Bone marrow aspirate smear.
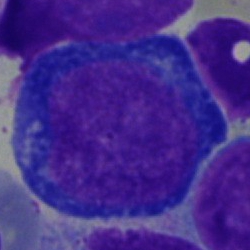The morphological class is pronormoblast.